Bone marrow smear. May-Grünwald-Giemsa/Pappenheim stain — 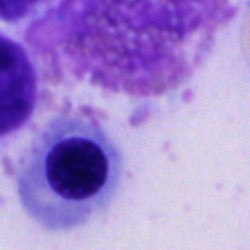Q: What type of cell is this?
A: Nucleated red blood cell.